Bone marrow aspirate smear
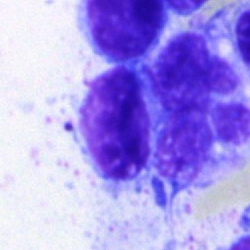

Morphology — artefact.